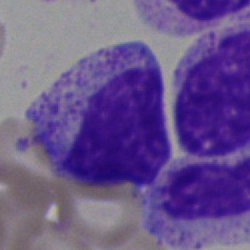
Q: Identify the cell.
A: This is a myelocyte.